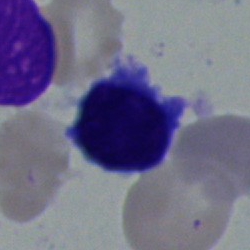
Morphology → lymphocyte.